Peripheral blood smear.
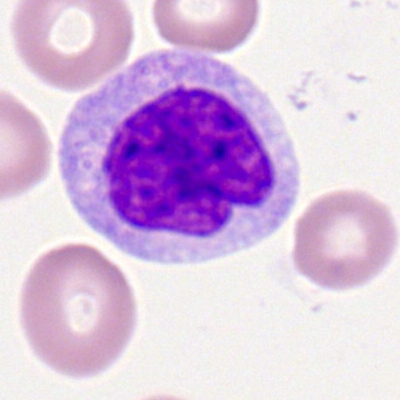 Cell type = monocyte.